Peripheral blood film. Field centered on one cell. May Grünwald-Giemsa stain — 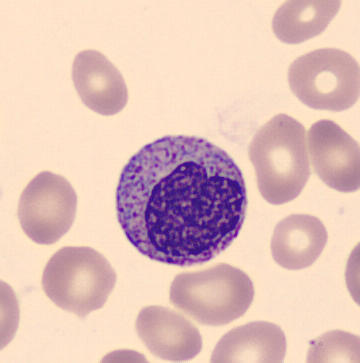Q: What is shown here?
A: Myelocyte.